Cell of interest centered in the field. Bone marrow smear. 250×250 px.
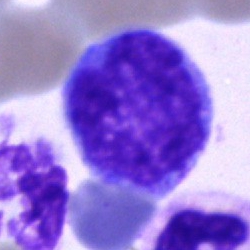Specimen: bone marrow smear.
Classification: monocyte.
Lineage: myeloid.